Bone marrow aspirate smear — 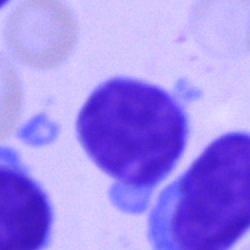

Morphological class = lymphocyte.